Bone marrow smear. Pappenheim-stained:
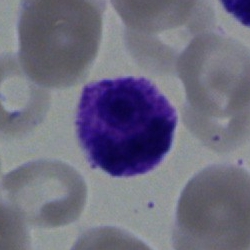
Specimen: bone marrow aspirate smear.
Classification: polymorphonuclear neutrophil.
Lineage: myeloid.